Bone marrow aspirate smear: 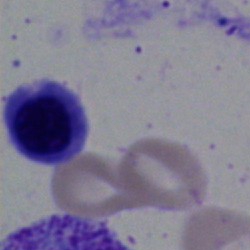
Classification — nucleated red blood cell.